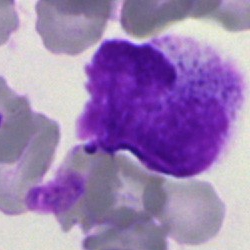

An artifact on a bone marrow smear.